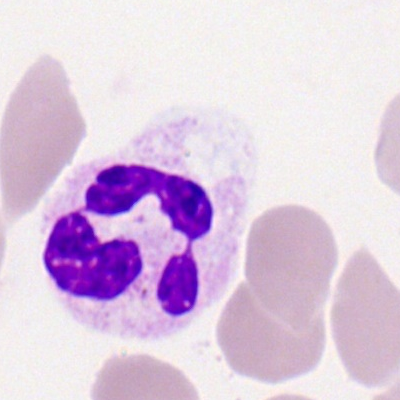
Showing a neutrophil (segmented).